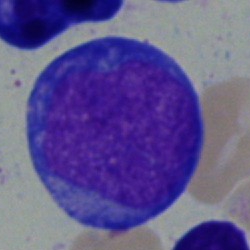A blast cell.